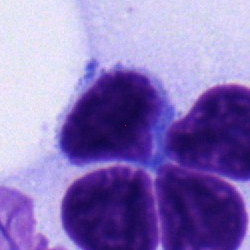
Showing a lymphocyte.